Bone marrow smear · May-Grünwald-Giemsa stain · image size 250×250 — 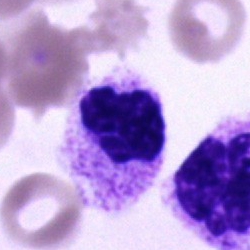

Showing a polymorphonuclear neutrophil.